Image size 250×250 · bone marrow aspirate smear · 40× oil immersion.
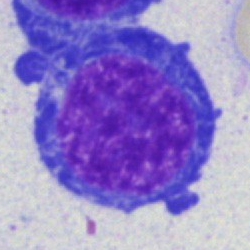

Specimen: bone marrow aspirate smear.
Classification: normoblast.
Lineage: erythroid.